250×250 · bone marrow smear · Pappenheim-stained — 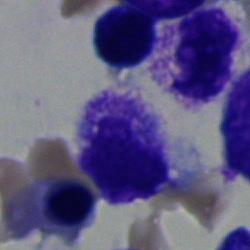
Cell at the center identified as a neutrophil (segmented).